Peripheral blood smear.
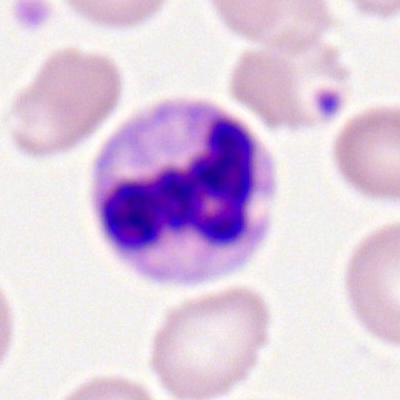
Cell type = polymorphonuclear neutrophil.